Cell of interest centered in the field; brightfield microscopy, 40× oil immersion; bone marrow smear.
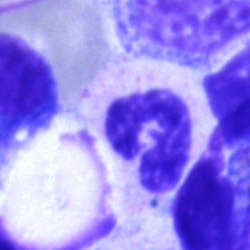
{"cell_type": "polymorphonuclear neutrophil", "lineage": "myeloid"}